Bone marrow smear
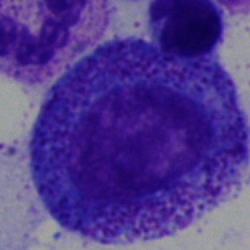

Morphology → progranulocyte.